Bone marrow smear — 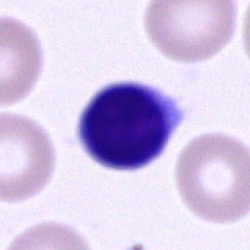 The cell shown is a lymphocyte.